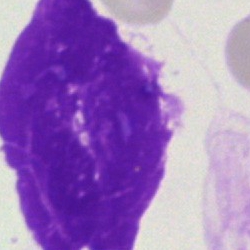The cell type is artifact.